Peripheral blood film: 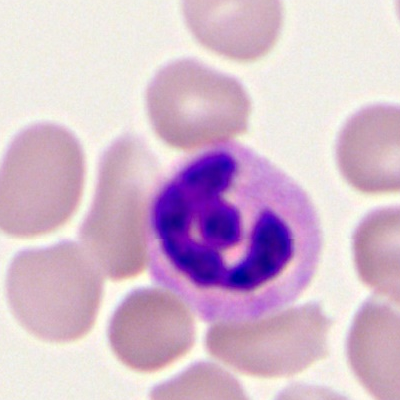
Showing a segmented neutrophil.